MGG-stained; bone marrow aspirate smear:
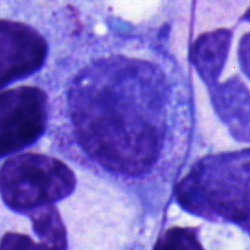
The cell type is promyelocyte.